Bone marrow smear. Field centered on one cell: 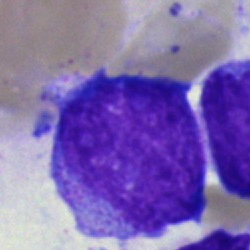 Morphology → blast cell.